Single-cell crop; bone marrow smear
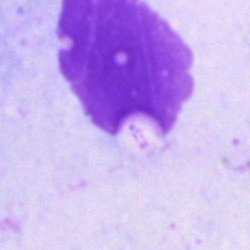 Specimen: bone marrow smear.
Morphological class: artifact.